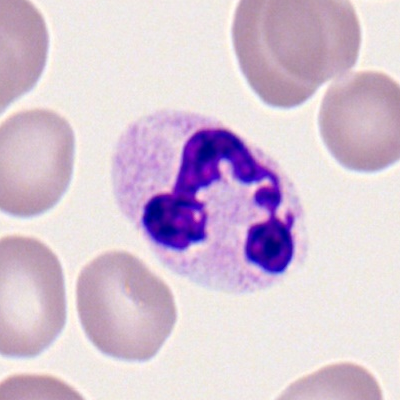
This is a neutrophil (segmented).